40× objective, oil immersion. Bone marrow aspirate smear — 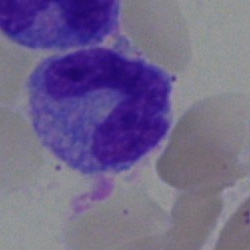 Cell type — monocyte.